Bone marrow smear. Image size 250×250:
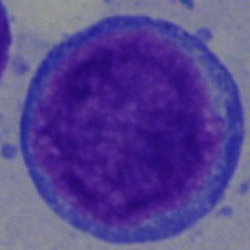The cell type is proerythroblast.